Pappenheim-stained · bone marrow aspirate smear — 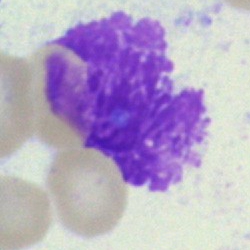Morphological class = artefact.